Bone marrow aspirate smear. 40× oil immersion — 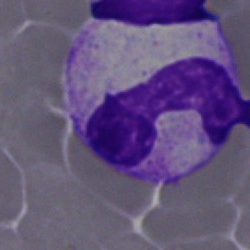
Specimen: bone marrow aspirate smear.
Cell type: band-form neutrophil.
Lineage: myeloid.